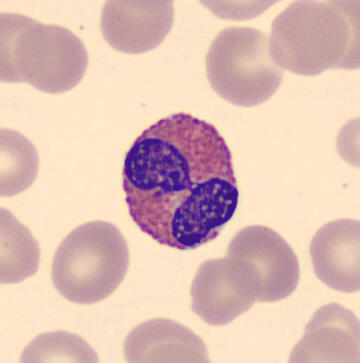 Acquisition: Cropped around one cell.

Specimen: peripheral blood film.
Morphological class: eosinophil.
Lineage: myeloid.